Bone marrow smear. 40× oil immersion:
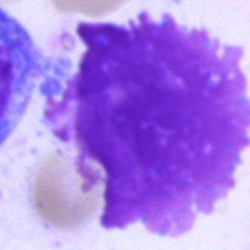

Cell at the center identified as an artifact.